Bone marrow smear; 40× oil immersion: 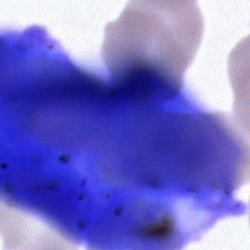

Cell at the center identified as an artifact.